Bone marrow aspirate smear: 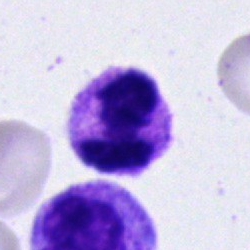Polymorphonuclear neutrophil.